Bone marrow aspirate smear
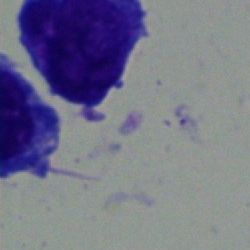

Specimen: bone marrow aspirate smear.
Cell type: blast cell.